Bone marrow smear · 250×250 px:
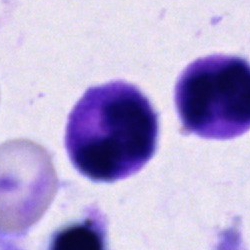
Specimen: bone marrow smear.
Classification: segmented neutrophil.
Lineage: myeloid.